Field centered on one cell; 40× oil immersion; bone marrow aspirate smear — 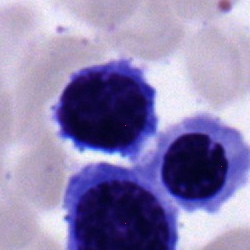

{"cell_type": "lymphocyte", "lineage": "lymphoid"}